Bone marrow smear.
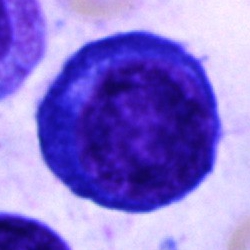
The cell is proerythroblast.